Bone marrow aspirate smear:
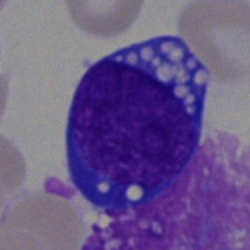
A blast.